250×250 · single-cell crop · bone marrow smear:
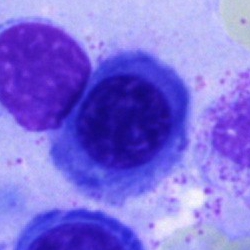Impression → erythroblast.